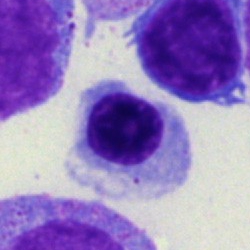Cell type: nucleated red blood cell.